Brightfield microscopy, 40× oil immersion · bone marrow smear — 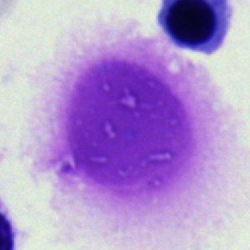 Specimen: bone marrow aspirate smear.
Cell: artefact.